Bone marrow aspirate smear · 40× objective, oil immersion · 250×250
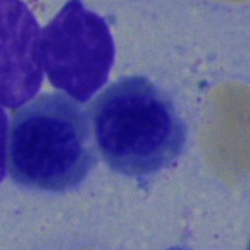{"cell_type": "nucleated red blood cell"}